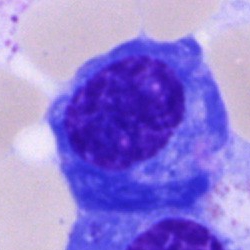
Showing a plasmacyte.